Bone marrow aspirate smear — 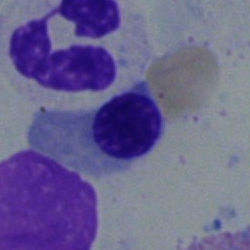Specimen: bone marrow smear.
Cell: nucleated red cell.